Brightfield, 40× oil-immersion objective; bone marrow aspirate smear:
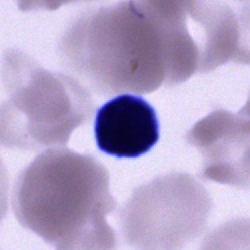 {"cell_type": "unidentifiable cell"}